Bone marrow smear — 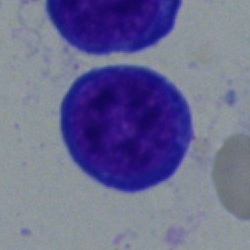
Showing a nucleated red blood cell.